400 by 400 pixels; single-cell crop; peripheral blood smear — 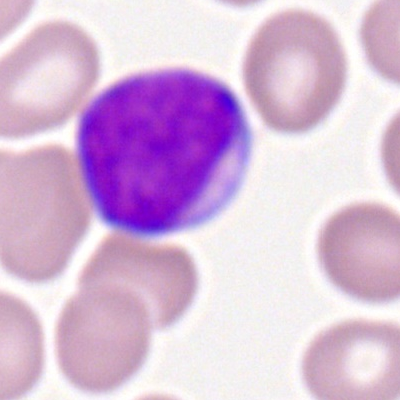
The classification is myeloid blast.